Pappenheim-stained; bone marrow smear.
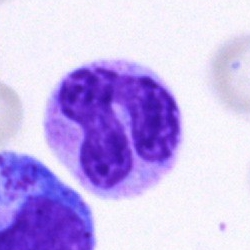
Specimen: bone marrow smear.
Cell type: band-form neutrophil.